Bone marrow aspirate smear — 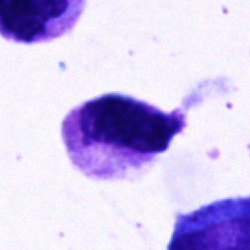
Q: Which cell type is shown here?
A: It is a polymorphonuclear neutrophil.